Bone marrow smear:
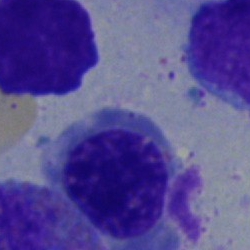
Q: What cell is this?
A: An erythroblast.